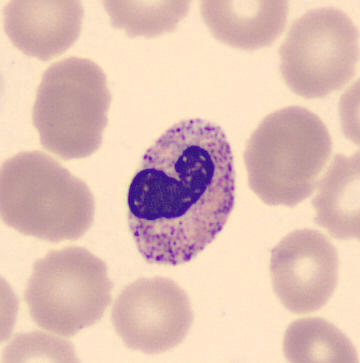
Q: What is this?
A: Band-form neutrophil.